40× objective, oil immersion · bone marrow aspirate smear: 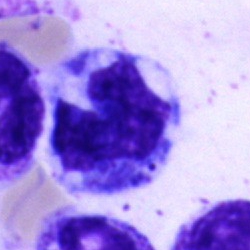 Classification — monocyte.